Bone marrow smear.
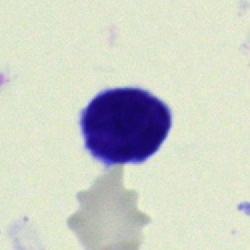

Lymphocyte.